Peripheral blood film. Romanowsky-type stain
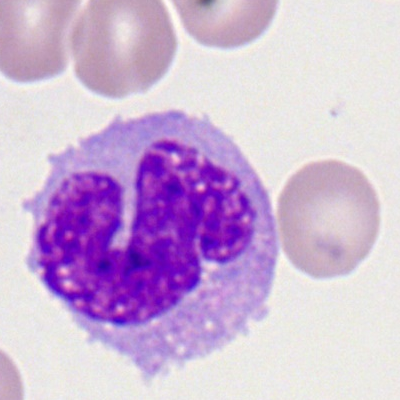 Classification: monocyte.